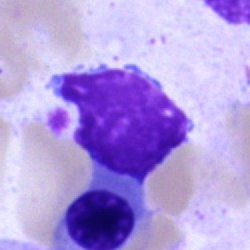 Morphology consistent with an artifact.